Brightfield, 40× oil-immersion objective · bone marrow aspirate smear.
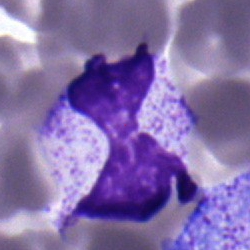
Specimen: bone marrow smear.
Classification: polymorphonuclear neutrophil.